Peripheral blood smear
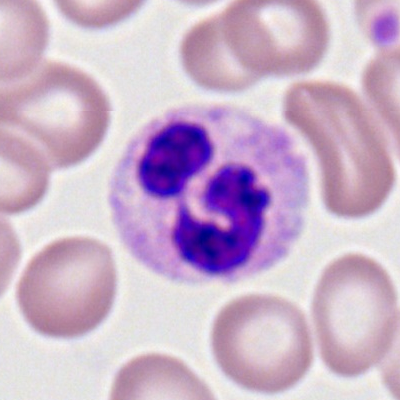
Q: Which cell type is shown here?
A: It is a polymorphonuclear neutrophil.